Bone marrow smear. Brightfield, 40× oil-immersion objective: 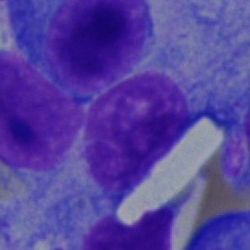Specimen: bone marrow aspirate smear.
Morphological class: plasma cell.